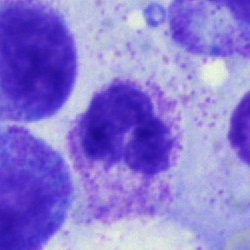

Q: What is the morphological classification of this cell?
A: It is a neutrophil (segmented).